Bone marrow aspirate smear: 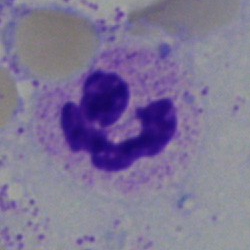The cell shown is a neutrophil (segmented).